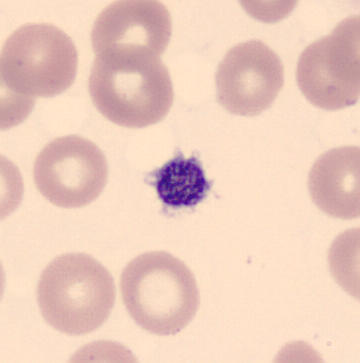 Thrombocyte.